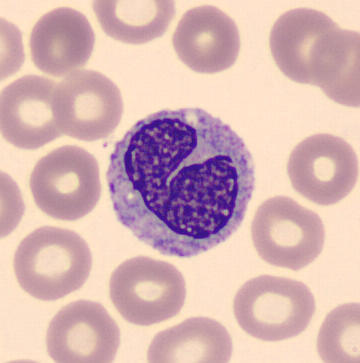 Single-cell crop · peripheral blood film. Morphology consistent with a monocyte.